Peripheral blood smear · Romanowsky stain — 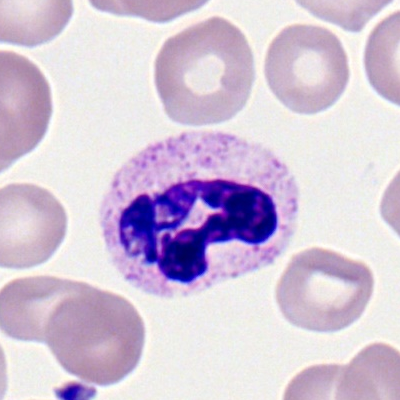 Cell type = polymorphonuclear neutrophil.